Peripheral blood smear:
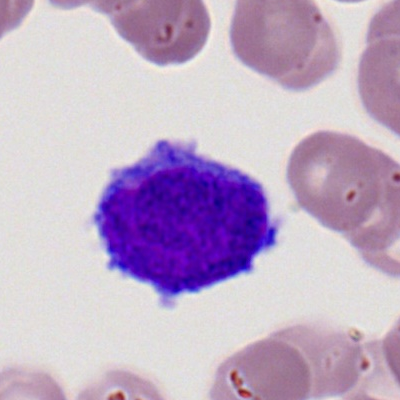

Lymphocyte.